360 by 363 pixels. Peripheral blood smear. CellaVision DM96:
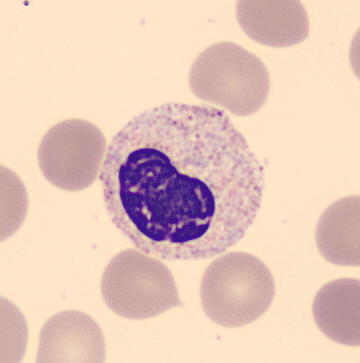Specimen: peripheral blood film.
Cell: neutrophil (band).
Lineage: myeloid.